Bone marrow smear.
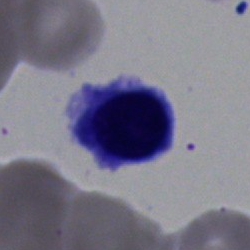
Specimen: bone marrow aspirate smear.
Cell type: nucleated red cell.
Lineage: erythroid.